Bone marrow smear:
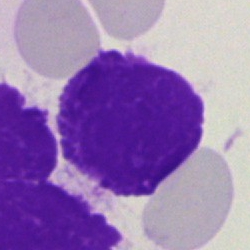Classification = artifact.